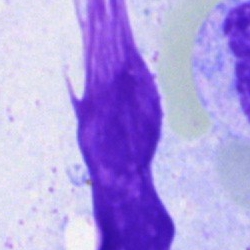

The morphological class is artefact.